Bone marrow smear:
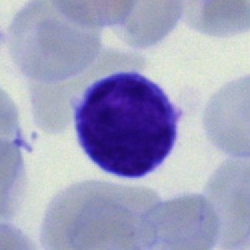

Classification — lymphocyte.